Brightfield, 40× oil-immersion objective · bone marrow smear
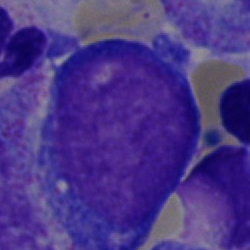 Classification — pronormoblast.